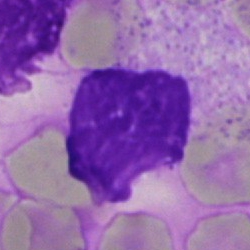 Impression — artefact.